Cell of interest centered in the field. Bone marrow aspirate smear: 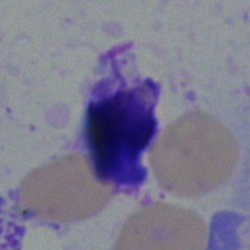
Morphology — artefact.